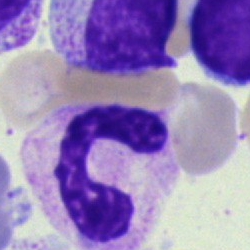{"cell_type": "neutrophil (segmented)", "lineage": "myeloid"}